Bone marrow smear · 40× oil immersion · cropped around one cell: 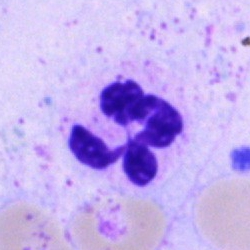 Q: What is shown here?
A: Segmented neutrophil.